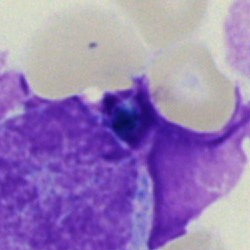
Impression — artifact.